May-Grünwald-Giemsa stain · bone marrow aspirate smear:
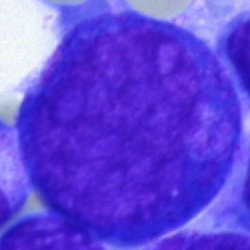

Morphology → pronormoblast.